Bone marrow aspirate smear:
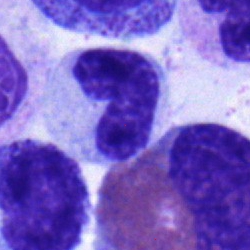

{"cell_type": "stab cell", "lineage": "myeloid"}